Cropped around one cell · bone marrow aspirate smear
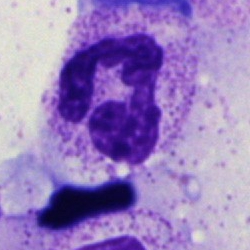 Impression — polymorphonuclear neutrophil.